May-Grünwald-Giemsa/Pappenheim stain; bone marrow aspirate smear
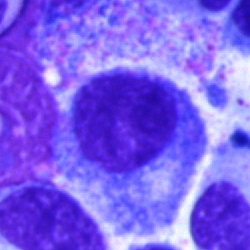

Cell type: promyelocyte.